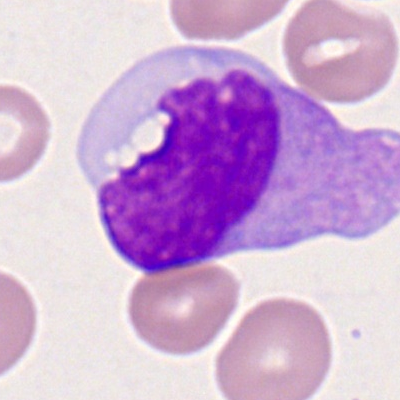Q: What cell is this?
A: This is a monocyte.